Peripheral blood smear
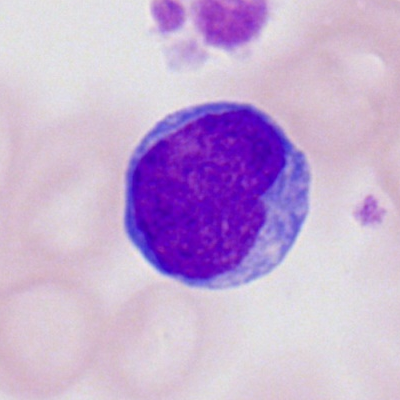

Morphological class = myeloblast.